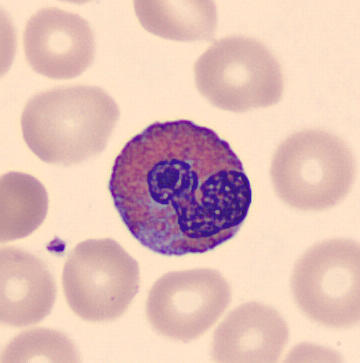 Cell type = eosinophil.